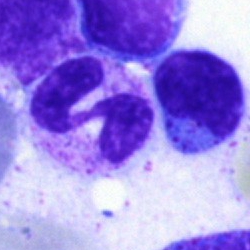
The cell type is segmented neutrophil.